Bone marrow smear.
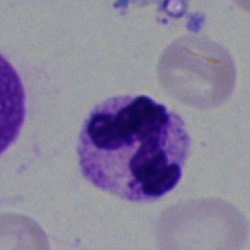
Morphology — polymorphonuclear neutrophil.